Bone marrow aspirate smear:
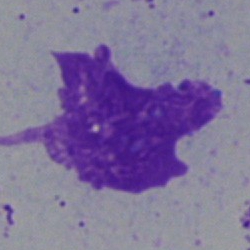
Morphological class: artifact.